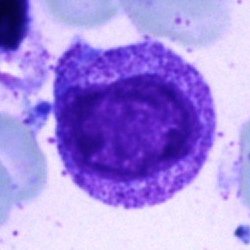 Morphological class — promyelocyte.